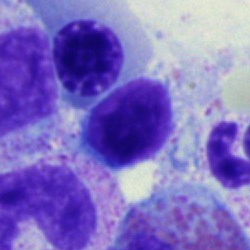Q: What is the morphological classification of this cell?
A: Lymphocyte.